Field centered on one cell · bone marrow aspirate smear — 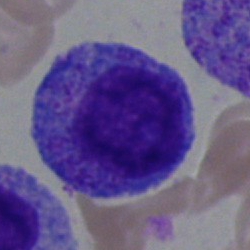Q: What is the morphological classification of this cell?
A: Myelocyte.